Image size 250×250 · bone marrow smear.
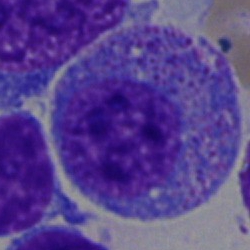 Q: What is the morphological classification of this cell?
A: A progranulocyte.